Bone marrow smear. Field centered on one cell: 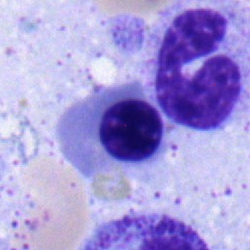Morphology → erythroblast.